Bone marrow aspirate smear. Cell of interest centered in the field: 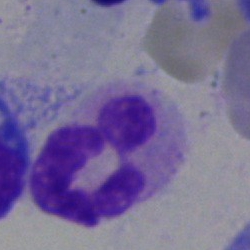

The cell is polymorphonuclear neutrophil.